Brightfield microscopy, 40× oil immersion · bone marrow aspirate smear
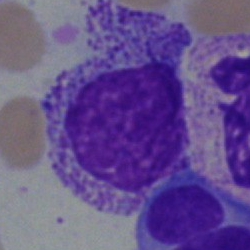
Specimen: bone marrow smear.
Cell: myelocyte.
Lineage: myeloid.